40× oil immersion · bone marrow aspirate smear — 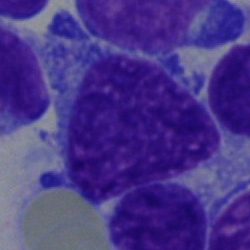
Blast.